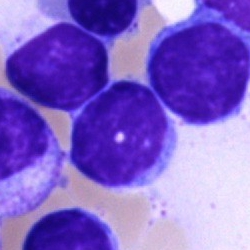Cell — lymphocyte.